Bone marrow aspirate smear. 40× oil immersion — 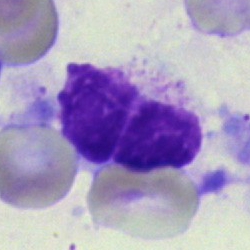
Q: What is shown here?
A: It is an artifact.